Bone marrow aspirate smear
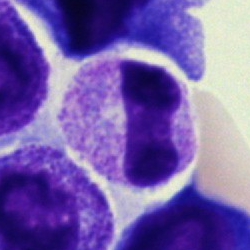
A neutrophil (band).